Brightfield microscopy, 40× oil immersion. MGG-stained. Bone marrow aspirate smear:
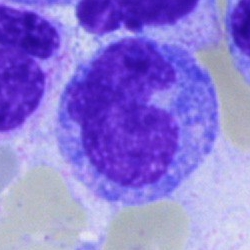

Showing a monocyte.